Bone marrow aspirate smear — 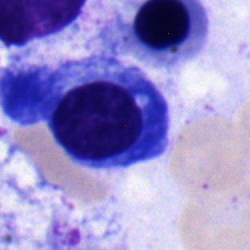
Classification — plasmacyte.